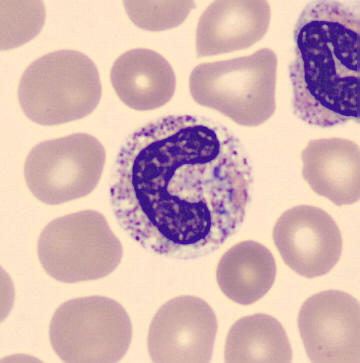

Cell type = band-form neutrophil.
Preparation: Peripheral blood film.